Bone marrow aspirate smear
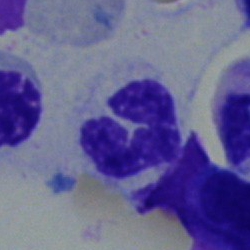
A polymorphonuclear neutrophil.